Bone marrow aspirate smear. MGG-stained.
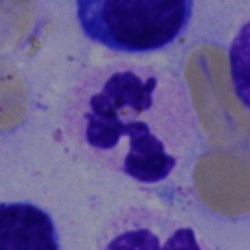

Morphology consistent with a neutrophil (segmented).